250×250 px. Bone marrow smear: 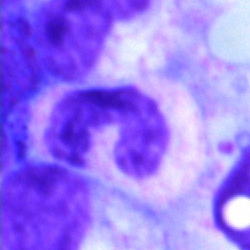Specimen: bone marrow smear.
Morphological class: neutrophil (segmented).
Lineage: myeloid.